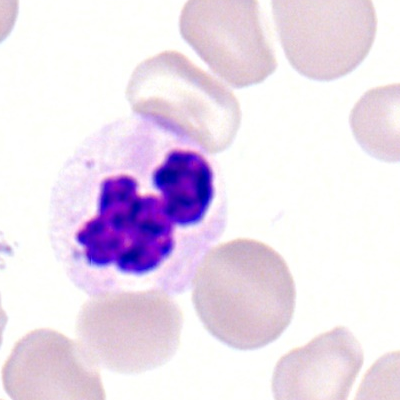 Morphology consistent with a segmented neutrophil.